Brightfield microscopy, 40× oil immersion; 250×250; bone marrow smear — 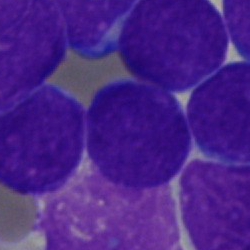Q: What cell is this?
A: A blast cell.